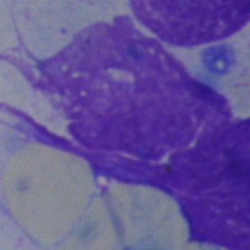
Morphological class = artifact.